40× objective, oil immersion. Single-cell crop. Bone marrow aspirate smear.
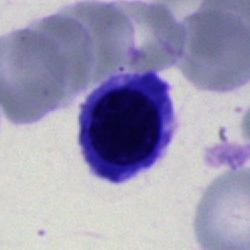

The cell type is nucleated red cell.